Single-cell crop. Peripheral blood smear. Brightfield, 100× oil-immersion objective
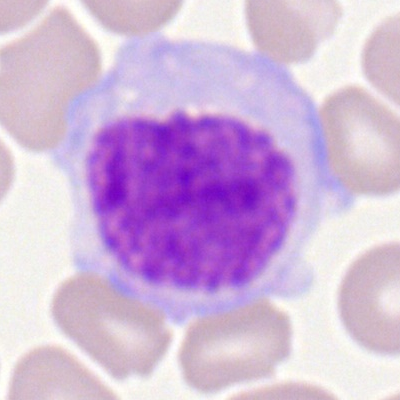 The classification is monocyte.